May-Grünwald-Giemsa stain. Bone marrow aspirate smear.
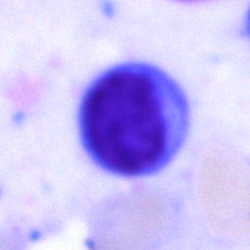

Specimen: bone marrow aspirate smear.
Morphological class: lymphocyte.
Lineage: lymphoid.